MGG-stained · bone marrow aspirate smear
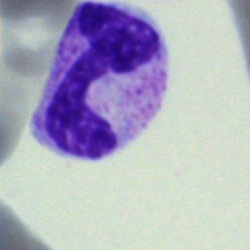 The cell type is segmented neutrophil.